Bone marrow aspirate smear · 250×250 · Pappenheim-stained:
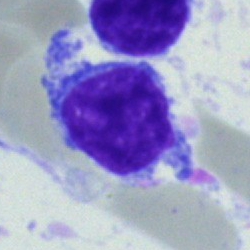 Morphological class: lymphocyte.